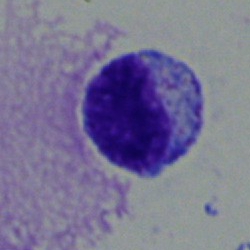

Morphology consistent with a myelocyte.